Bone marrow smear · brightfield, 40× oil-immersion objective · Pappenheim-stained — 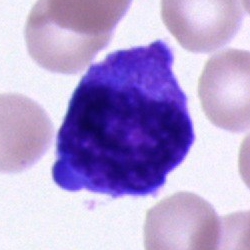Q: What cell is this?
A: An unidentifiable cell.